Peripheral blood smear:
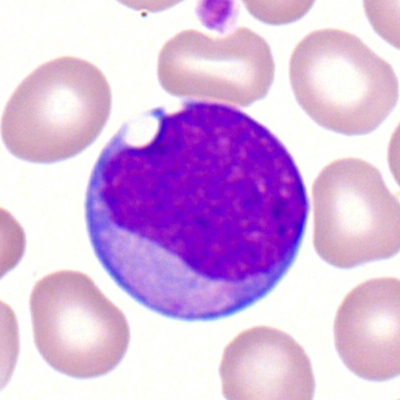Morphology consistent with a myeloblast.